Bone marrow aspirate smear: 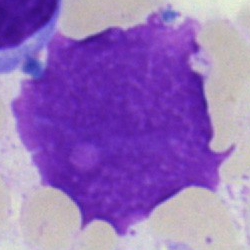

Cell at the center identified as an artifact.